100× objective, oil immersion · peripheral blood smear:
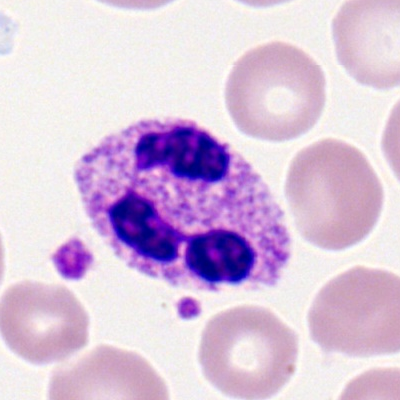 Specimen: peripheral blood smear.
Cell type: neutrophil (segmented).